Bone marrow aspirate smear
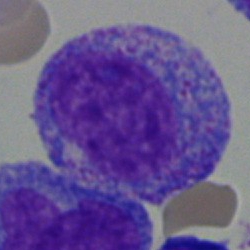 Showing a promyelocyte.